Bone marrow aspirate smear. May-Grünwald-Giemsa/Pappenheim stain:
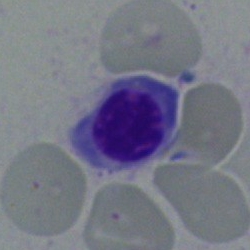

Morphology consistent with a normoblast.